Cropped around one cell; bone marrow aspirate smear
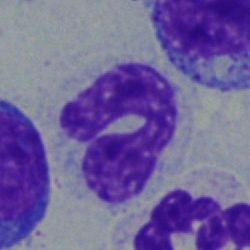
The cell is stab cell.